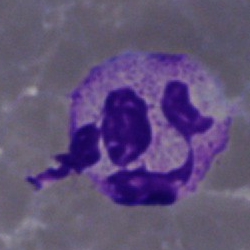 Bone marrow smear showing a segmented neutrophil.